Bone marrow smear.
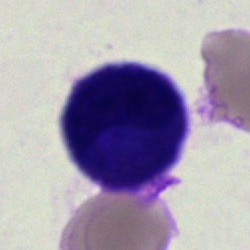
{"cell_type": "artifact"}